Bone marrow smear — 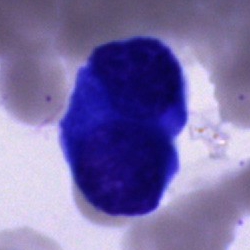 An unidentifiable cell.